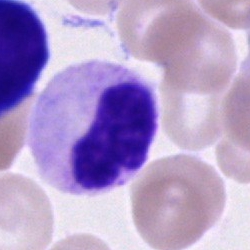 Morphology → stab cell.